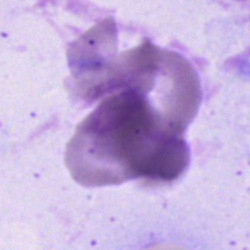 Q: What is shown here?
A: This is an artifact.